Bone marrow aspirate smear: 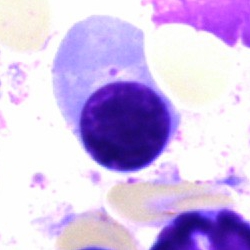Morphology → lymphocyte.